Bone marrow aspirate smear · field centered on one cell:
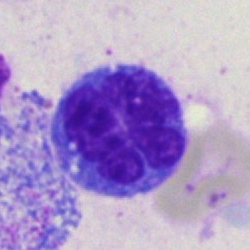 Morphology → monocyte.